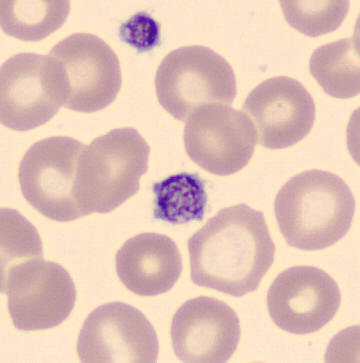 From a peripheral blood smear: a platelet.